Peripheral blood film — 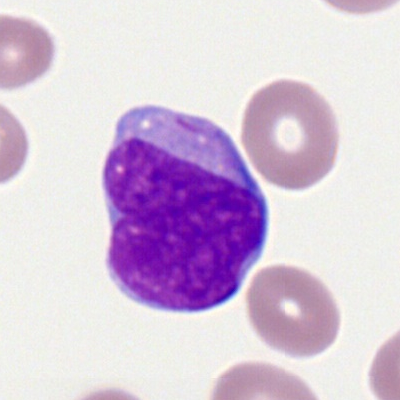
Morphology consistent with a myeloblast.